Pappenheim-stained; bone marrow aspirate smear
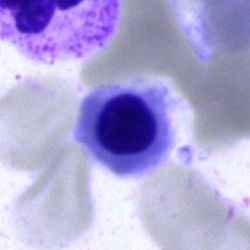

Normoblast.